250 by 250 pixels; bone marrow aspirate smear
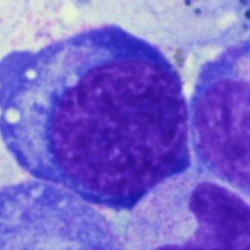{"cell_type": "erythroblast"}